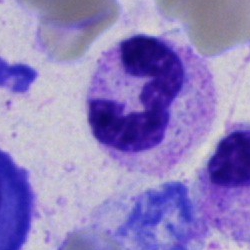Morphology consistent with a polymorphonuclear neutrophil.